Pappenheim-stained; bone marrow smear.
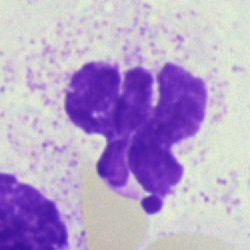
The cell shown is an artifact.